Peripheral blood smear; 100× oil immersion, 14.14 px/µm; 400×400: 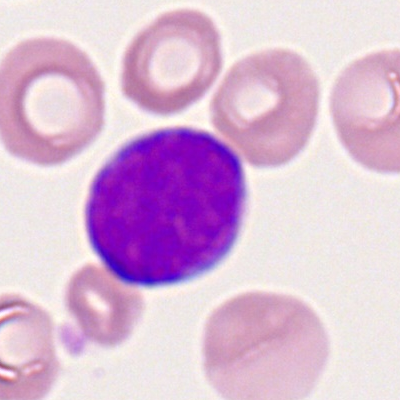
Specimen: peripheral blood film.
Morphological class: myeloid blast.